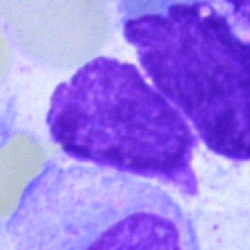

Cell type = artifact.